Bone marrow aspirate smear; Pappenheim-stained — 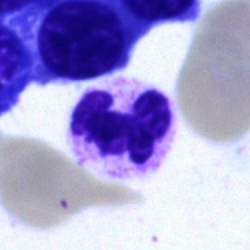Morphology consistent with a neutrophil (segmented).